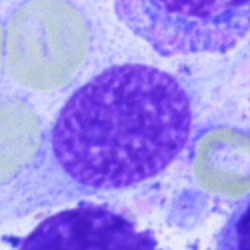 Classification: artifact.